Bone marrow aspirate smear. May-Grünwald-Giemsa stain. Image size 250×250.
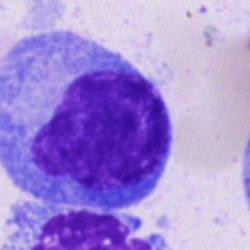

Morphological class — plasma cell.